Bone marrow smear. Cell of interest centered in the field
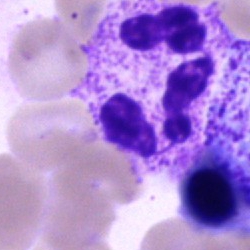
Morphology — segmented neutrophil.